Bone marrow smear.
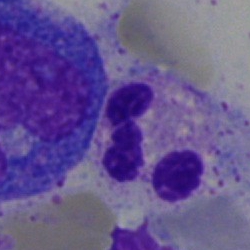

Cell type — segmented neutrophil.